Bone marrow smear: 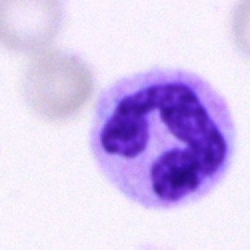The classification is neutrophil (segmented).